Bone marrow smear · field centered on one cell:
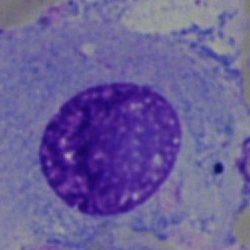
Q: Identify the cell.
A: It is a plasmacyte.